Image size 250×250 · bone marrow aspirate smear: 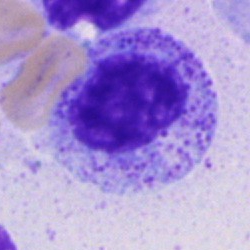
Specimen: bone marrow smear.
Cell type: progranulocyte.
Lineage: myeloid.